Bone marrow aspirate smear — 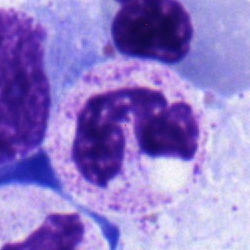 Q: What is the morphological classification of this cell?
A: It is a neutrophil (segmented).